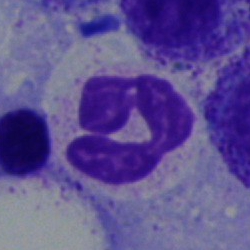

Bone marrow smear showing a neutrophil (segmented).